40× objective, oil immersion; bone marrow smear
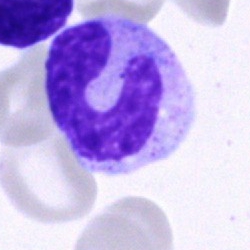 A band neutrophil.